Bone marrow smear.
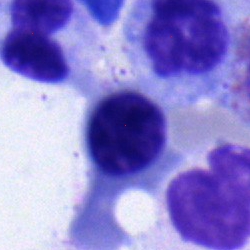
This is a nucleated red blood cell.